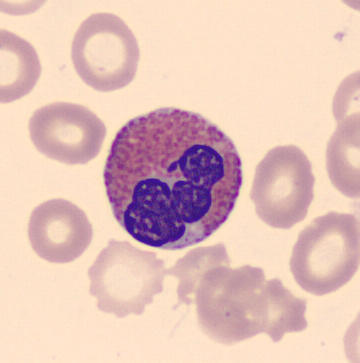
Classification — eosinophilic granulocyte.